Bone marrow aspirate smear. Brightfield, 40× oil-immersion objective:
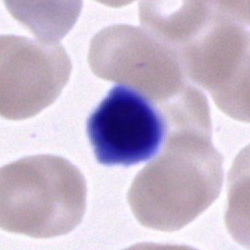Cell at the center identified as an erythroblast.